Bone marrow aspirate smear — 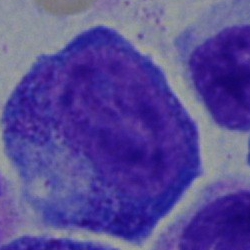
Cell — progranulocyte.